Bone marrow aspirate smear. 250×250. Single-cell crop: 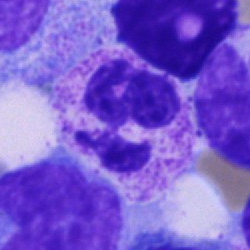
{"cell_type": "polymorphonuclear neutrophil", "lineage": "myeloid"}